Bone marrow aspirate smear: 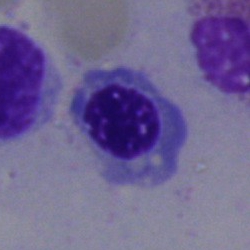
Q: What is the morphological classification of this cell?
A: It is a normoblast.